May-Grünwald-Giemsa/Pappenheim stain. Bone marrow aspirate smear. Cell of interest centered in the field: 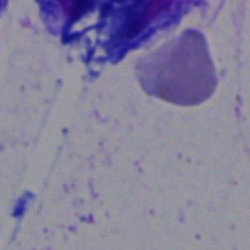

Morphological class — artifact.